Bone marrow aspirate smear.
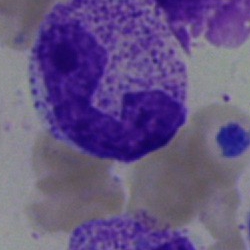
The cell shown is a neutrophil (band).